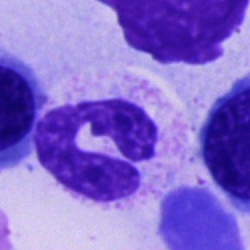
Specimen: bone marrow smear.
Classification: polymorphonuclear neutrophil.
Lineage: myeloid.